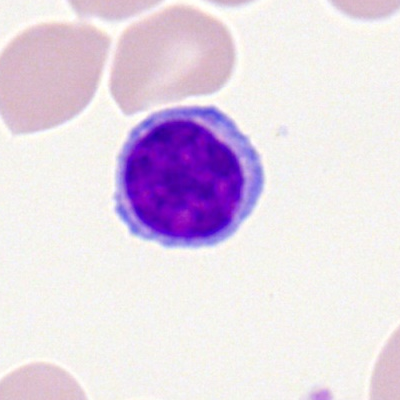
A typical lymphocyte.